Bone marrow smear.
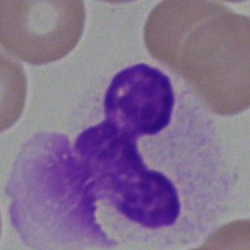

The morphological class is segmented neutrophil.